May-Grünwald-Giemsa stain; bone marrow aspirate smear:
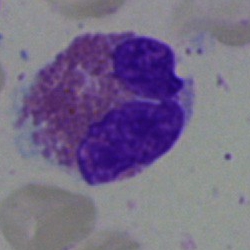 Impression → eosinophilic granulocyte.